Bone marrow smear — 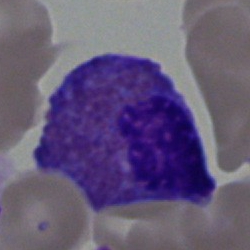 Classification: eosinophilic granulocyte.